Bone marrow aspirate smear.
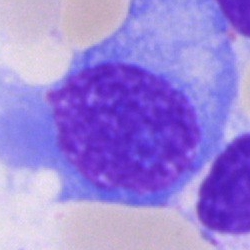

This is a plasma cell.